Bone marrow smear: 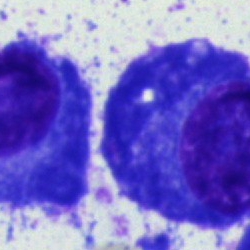 Morphology consistent with a plasmacyte.